Peripheral blood smear · 360 by 363 pixels.
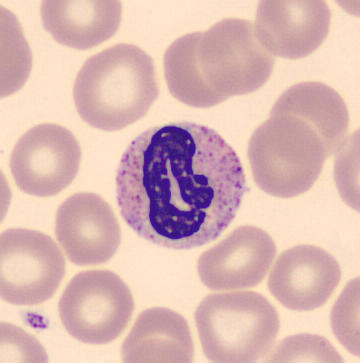 Morphology — stab cell.